May-Grünwald-Giemsa/Pappenheim stain. Bone marrow smear — 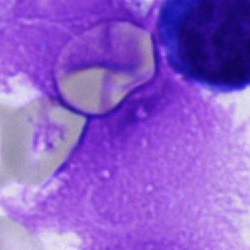 The cell shown is an artifact.